Bone marrow aspirate smear; MGG-stained.
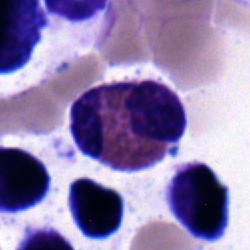An eosinophilic granulocyte.